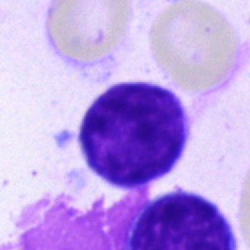

Morphology consistent with a lymphocyte.